Peripheral blood film: 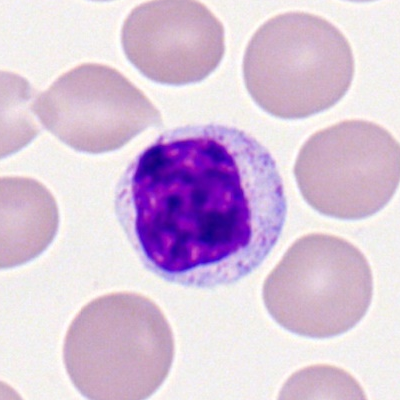

Classification — typical lymphocyte.